Bone marrow aspirate smear; May-Grünwald-Giemsa stain; brightfield microscopy, 40× oil immersion.
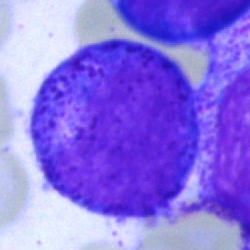

{"cell_type": "promyelocyte"}